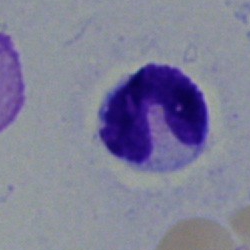
Cell type — stab cell.